Peripheral blood film — 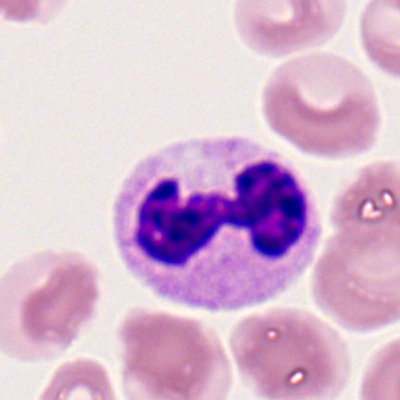

Polymorphonuclear neutrophil.